Bone marrow smear. 250×250 px: 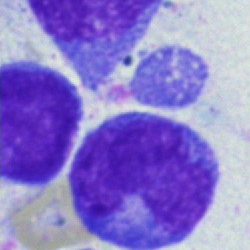
Morphology consistent with a monocyte.